May-Grünwald-Giemsa/Pappenheim stain; bone marrow smear
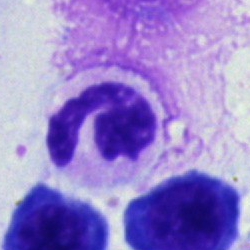This is a polymorphonuclear neutrophil.